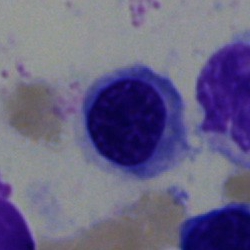

Morphological class = erythroblast.